Bone marrow smear — 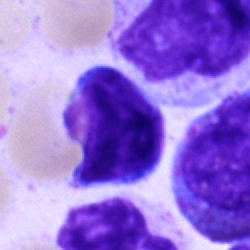
Cell at the center identified as a lymphocyte.